Single-cell crop; bone marrow smear: 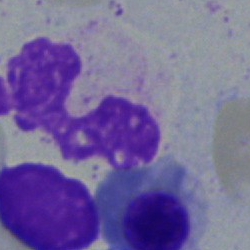
The morphological class is band-form neutrophil.